Bone marrow smear. Cell of interest centered in the field — 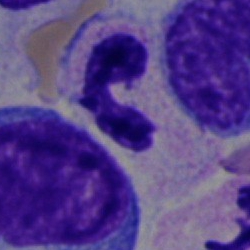
This is a band-form neutrophil.